Bone marrow smear:
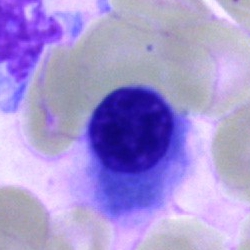This is an erythroblast.